Peripheral blood smear.
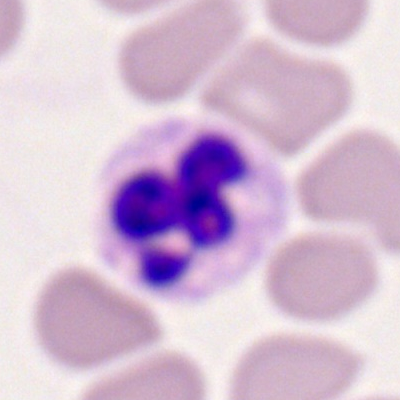Specimen: peripheral blood film.
Cell type: polymorphonuclear neutrophil.